Cropped around one cell. Bone marrow aspirate smear: 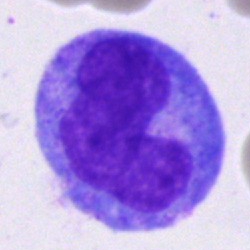

Classification = monocyte.